Bone marrow aspirate smear:
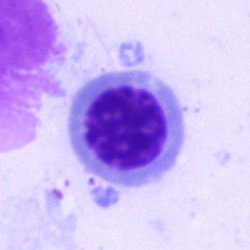 Morphology consistent with a normoblast.